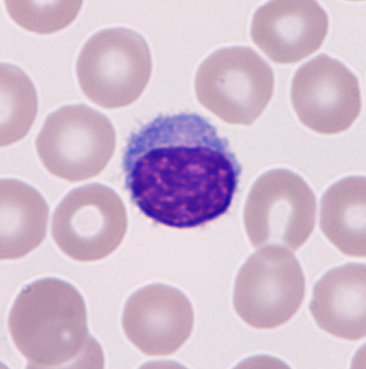Cell at the center identified as a lymphocyte. Preparation: 366 by 369 pixels · peripheral blood film.